Bone marrow aspirate smear
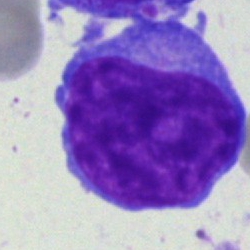Showing an other cell type.